Bone marrow aspirate smear:
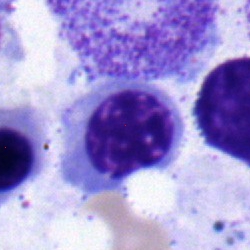 Cell = nucleated red blood cell.